May-Grünwald-Giemsa stain. Bone marrow aspirate smear.
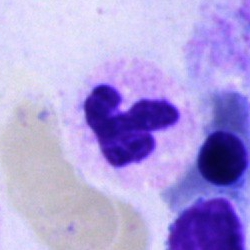

Q: What is shown here?
A: A neutrophil (segmented).